Pappenheim-stained · bone marrow aspirate smear:
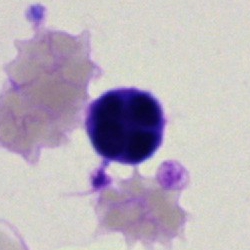
{"cell_type": "artefact"}